40× objective, oil immersion · bone marrow aspirate smear · May-Grünwald-Giemsa stain: 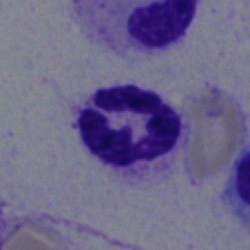
A polymorphonuclear neutrophil.